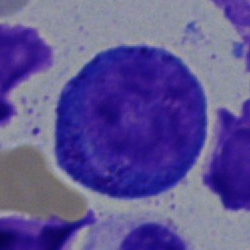
{"cell_type": "pronormoblast", "lineage": "erythroid"}